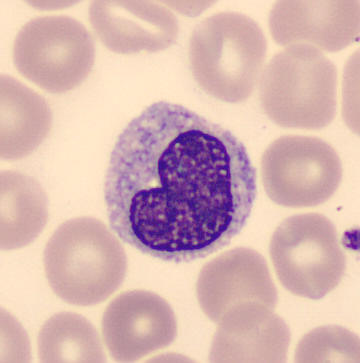

Morphology → monocyte.

Acquisition: Peripheral blood smear · 360×363 px.